Bone marrow smear:
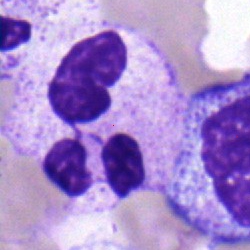Q: Identify the cell.
A: It is a polymorphonuclear neutrophil.